Bone marrow aspirate smear:
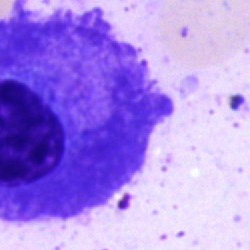 Classification — plasma cell.